Bone marrow smear: 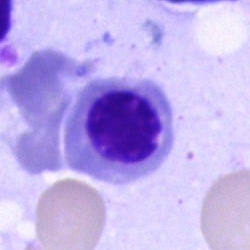 Cell — normoblast.